Bone marrow smear. 40× oil immersion.
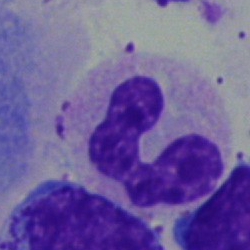 Classification: neutrophil (band).